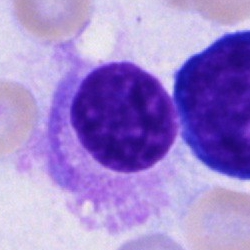
Bone marrow smear showing a plasma cell.